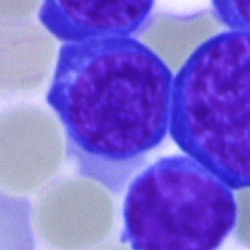 Showing a nucleated red blood cell.